Bone marrow aspirate smear; May-Grünwald-Giemsa stain: 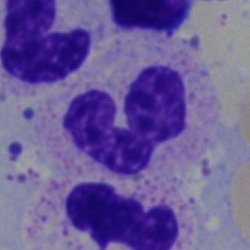Band-form neutrophil.